Bone marrow aspirate smear.
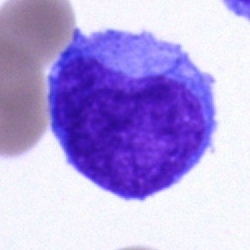

Morphology consistent with a blast.